Bone marrow aspirate smear — 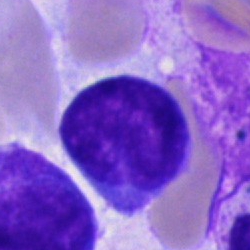 Cell: blast.